Bone marrow aspirate smear.
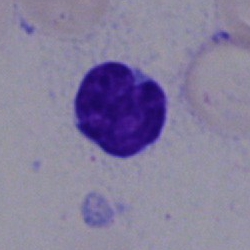

Morphology consistent with a lymphocyte.